Bone marrow aspirate smear. Brightfield microscopy, 40× oil immersion.
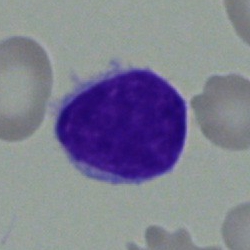A lymphocyte.